Bone marrow smear: 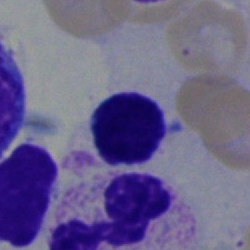

Q: What cell is this?
A: A lymphocyte.